250×250 px · bone marrow aspirate smear:
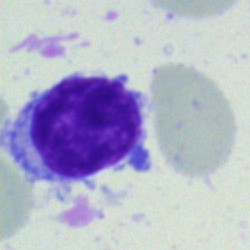
The cell shown is a lymphocyte.